MGG-stained. Bone marrow smear.
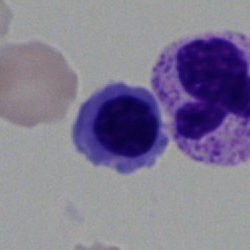
Nucleated red blood cell.